Bone marrow smear · brightfield, 40× oil-immersion objective:
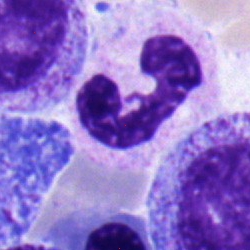

Q: Identify the cell.
A: Band neutrophil.